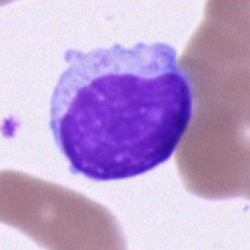 The cell is lymphocyte.